Bone marrow smear: 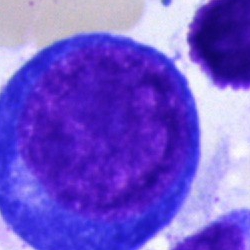 Cell: proerythroblast.